Peripheral blood smear:
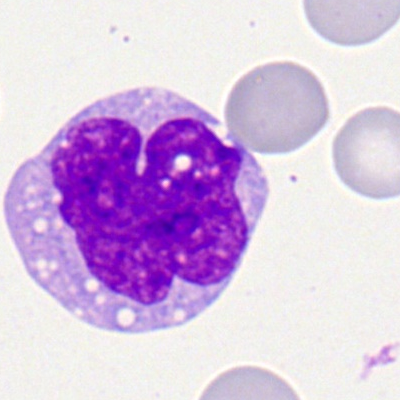

Monocyte.